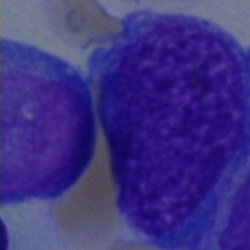
Q: What type of cell is this?
A: Blast cell.